Bone marrow aspirate smear.
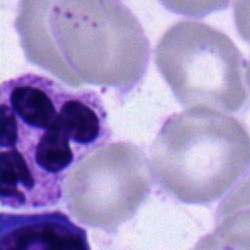

Q: What cell is this?
A: A neutrophil (segmented).